250 by 250 pixels; May-Grünwald-Giemsa/Pappenheim stain; bone marrow smear:
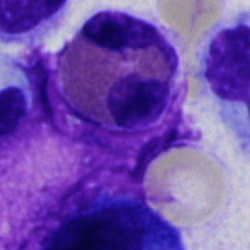
Morphological class = eosinophil.